May-Grünwald-Giemsa stain. Bone marrow smear:
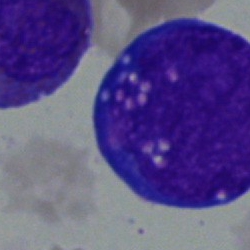Blast cell.